Bone marrow aspirate smear — 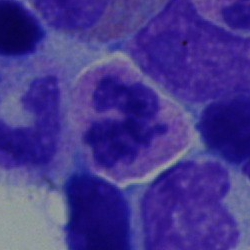

Q: What is shown here?
A: This is a segmented neutrophil.